40× oil immersion; Pappenheim-stained; bone marrow aspirate smear.
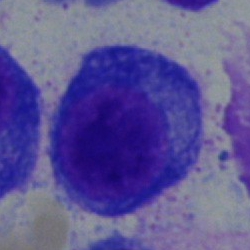

Showing a plasma cell.